Bone marrow smear. 250×250 px.
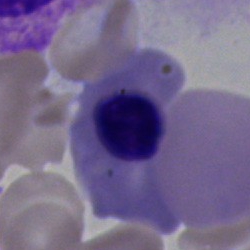 Morphology — normoblast.